Bone marrow aspirate smear. Single-cell crop — 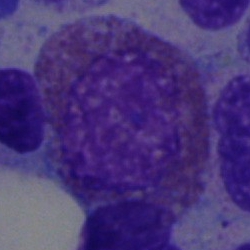
Q: Which cell type is shown here?
A: An eosinophilic granulocyte.